Bone marrow aspirate smear
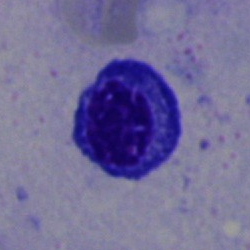Morphological class — nucleated red cell.